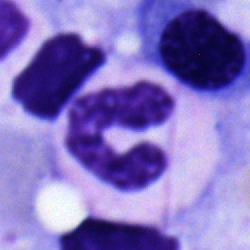
Classification = neutrophil (segmented).